Bone marrow smear.
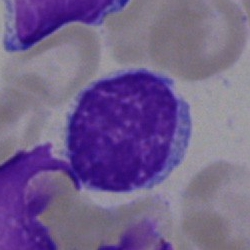
A lymphocyte.